Bone marrow smear. 250×250 px.
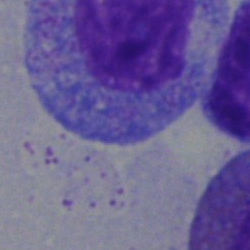
The morphological class is progranulocyte.